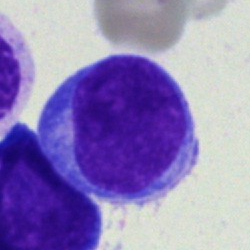 A lymphocyte on a bone marrow smear.